Bone marrow aspirate smear; May-Grünwald-Giemsa/Pappenheim stain — 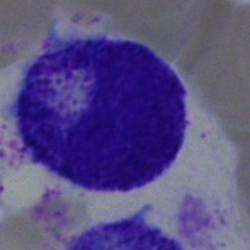 Impression → promyelocyte.